Bone marrow smear. Brightfield, 40× oil-immersion objective — 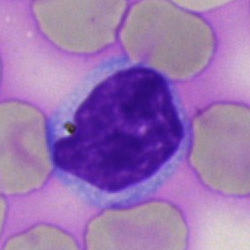
Morphology — lymphocyte.